Single-cell crop · bone marrow smear
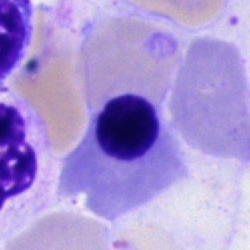
Specimen: bone marrow aspirate smear.
Cell: normoblast.
Lineage: erythroid.